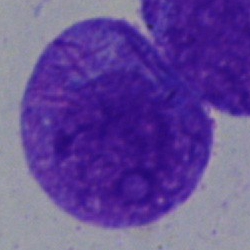Specimen: bone marrow aspirate smear.
Classification: faggot cell.
Lineage: myeloid.